Bone marrow smear: 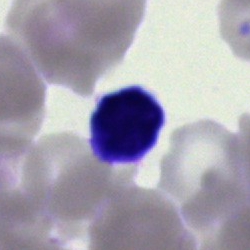
The cell shown is a lymphocyte.